May-Grünwald-Giemsa stain · bone marrow aspirate smear: 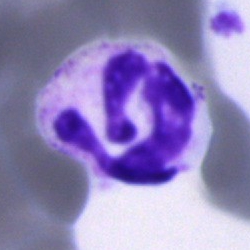
A polymorphonuclear neutrophil.